Single-cell crop · bone marrow aspirate smear · Pappenheim-stained:
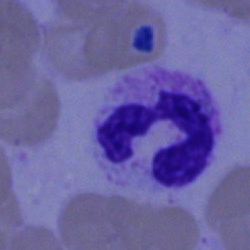

Impression → segmented neutrophil.